Peripheral blood smear:
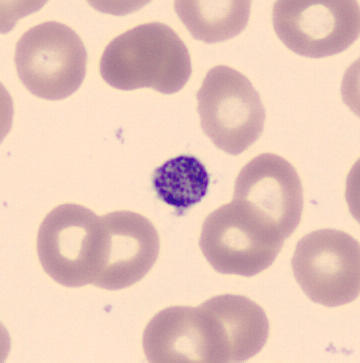 Classification = thrombocyte.